Bone marrow smear.
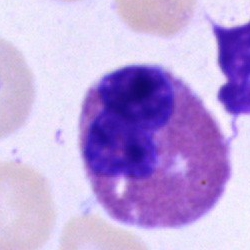Cell at the center identified as an eosinophil.